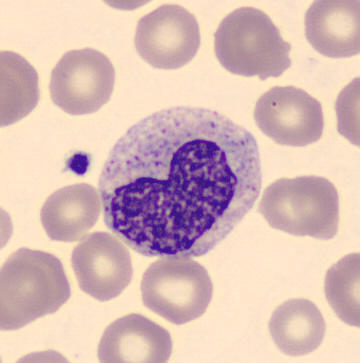Acquisition: Peripheral blood film. A metamyelocyte.